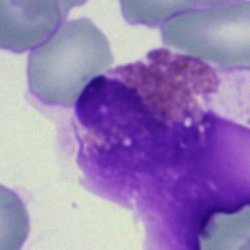

An artifact.